Bone marrow aspirate smear · single-cell crop.
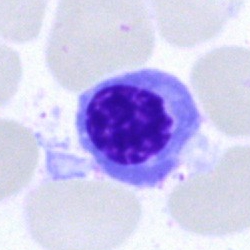
This is a normoblast.